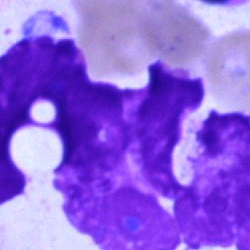Bone marrow smear showing an artifact.